Romanowsky stain · peripheral blood smear · 100× oil immersion, 14.14 px/µm
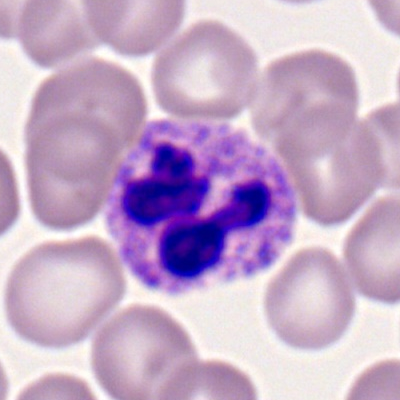Cell at the center identified as a segmented neutrophil.